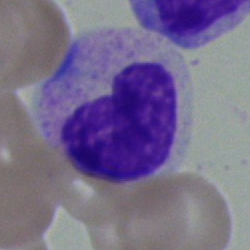A metamyelocyte.